Peripheral blood smear: 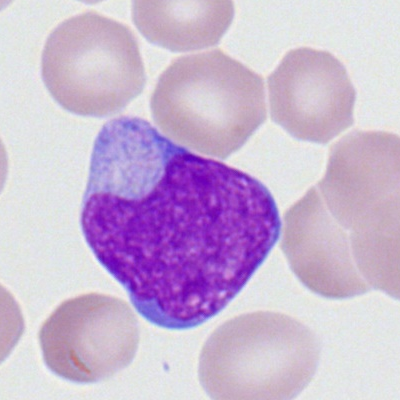Classification: myeloblast.